Bone marrow aspirate smear
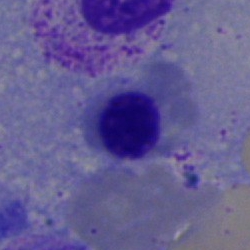Morphology → nucleated red blood cell.